Bone marrow smear:
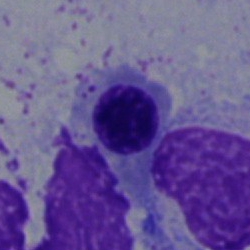

Nucleated red cell.